Pappenheim-stained · bone marrow aspirate smear:
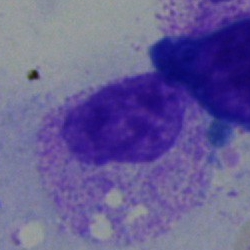

Impression — myelocyte.